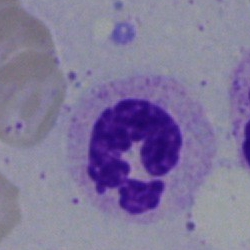

A neutrophil (segmented) on a bone marrow smear.